Pappenheim-stained. 250×250 px. Bone marrow smear:
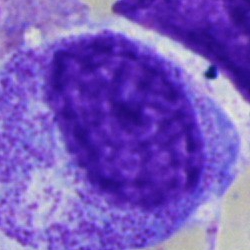 Cell type — progranulocyte.